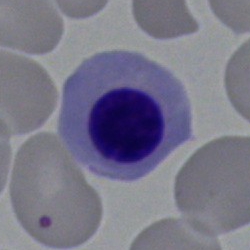

Impression — nucleated red cell.